Single-cell crop. 250×250. Bone marrow smear: 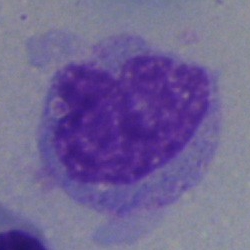
Morphology consistent with a monocyte.